Bone marrow smear:
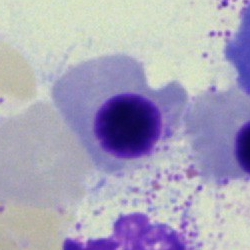
Classification = normoblast.